Bone marrow aspirate smear — 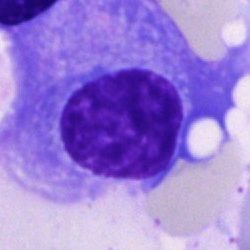 Showing a plasmacyte.